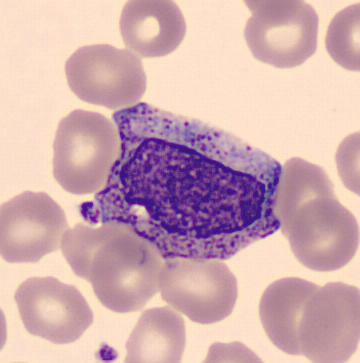 Peripheral blood film. 360 by 363 pixels. Imaged on a CellaVision DM96 analyser. Identified as a myelocyte.